Brightfield, 40× oil-immersion objective. May-Grünwald-Giemsa/Pappenheim stain. Bone marrow smear
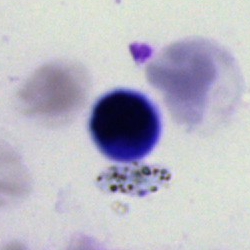Morphological class — lymphocyte.